Field centered on one cell; bone marrow smear
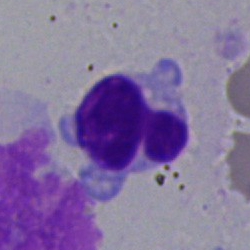
Impression — lymphocyte.